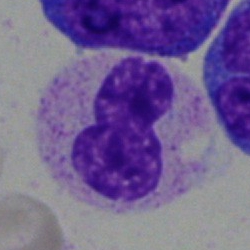{"cell_type": "neutrophil (segmented)"}